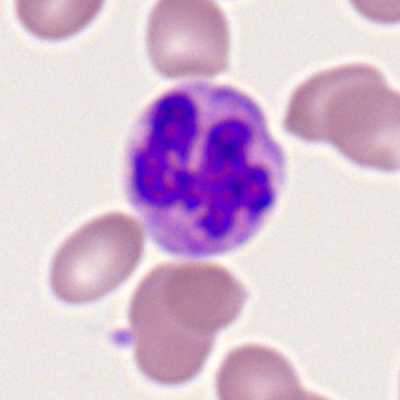

{"cell_type": "neutrophil (segmented)"}